Bone marrow smear: 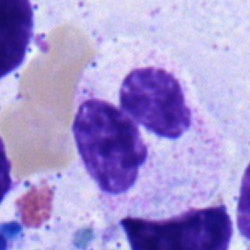This is a neutrophil (segmented).